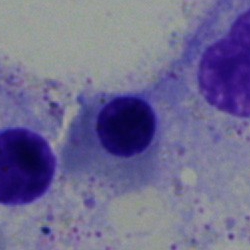Morphology — normoblast.